Bone marrow aspirate smear. Brightfield, 40× oil-immersion objective. Pappenheim-stained: 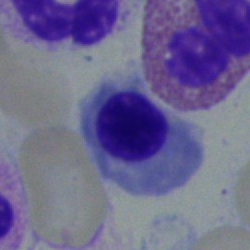 Specimen: bone marrow smear.
Classification: erythroblast.